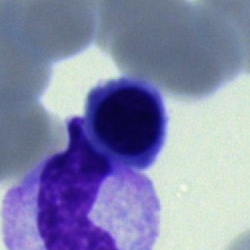Bone marrow smear showing an artifact.